250×250 px. 40× objective, oil immersion. Bone marrow smear:
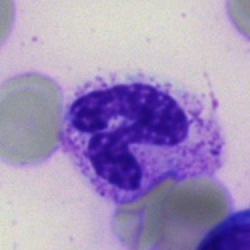
This is a segmented neutrophil.